Bone marrow smear
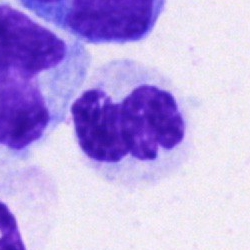
Cell at the center identified as a segmented neutrophil.